Bone marrow aspirate smear.
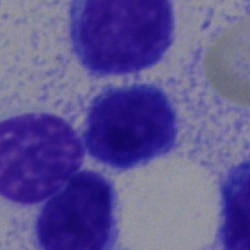
Cell — lymphocyte.